Bone marrow aspirate smear · 250×250 px — 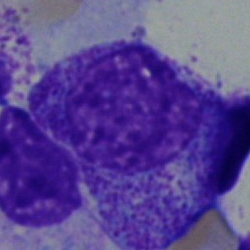 Morphology → myelocyte.